Bone marrow aspirate smear:
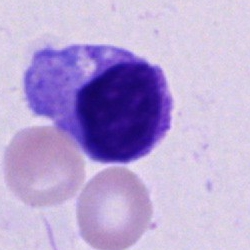

Specimen: bone marrow smear.
Cell: unidentifiable cell.